400×400 · peripheral blood smear.
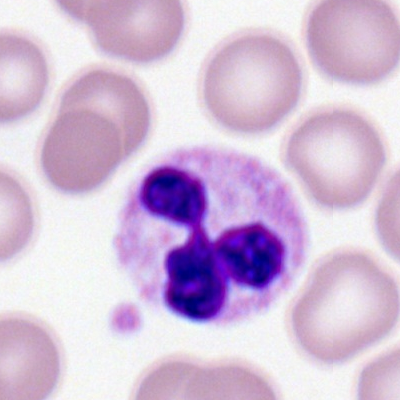 Segmented neutrophil.